Single-cell crop; bone marrow aspirate smear — 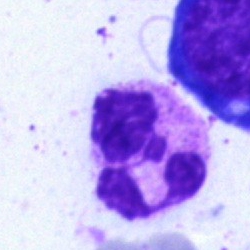 The cell type is polymorphonuclear neutrophil.